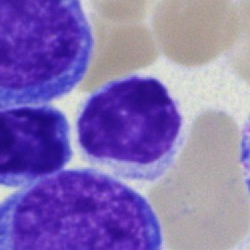

Q: What is shown here?
A: This is a lymphocyte.